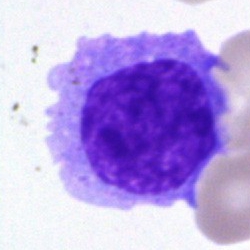 Q: Identify the cell.
A: This is a monocyte.